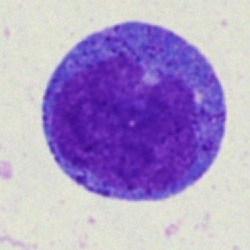
Morphological class: promyelocyte.